Bone marrow smear
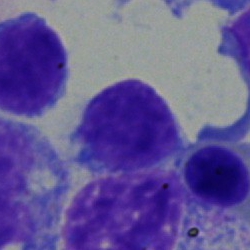Specimen: bone marrow aspirate smear.
Classification: lymphocyte.